Bone marrow smear; 250 by 250 pixels; single-cell crop
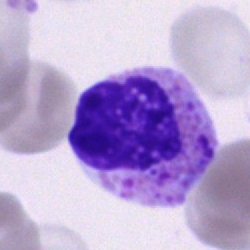

Q: What is the morphological classification of this cell?
A: This is a segmented neutrophil.